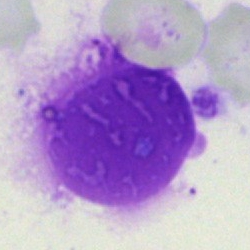 Q: What is shown here?
A: It is an artifact.